Image size 250×250 · bone marrow smear.
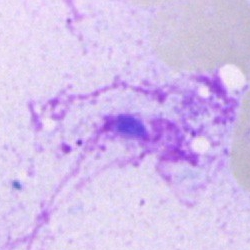
Q: What is shown here?
A: An artifact.